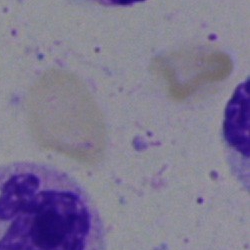This is an artefact.